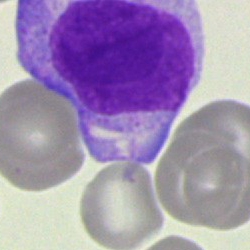
Q: What is shown here?
A: This is a blast cell.